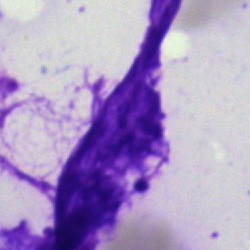

The cell shown is an artefact.